Bone marrow aspirate smear
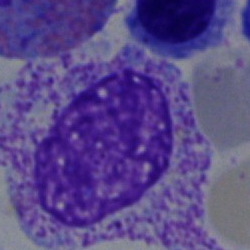

Showing a myelocyte.